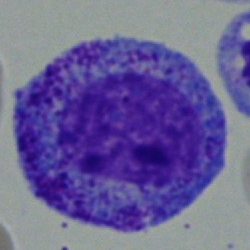
A promyelocyte on a bone marrow smear.